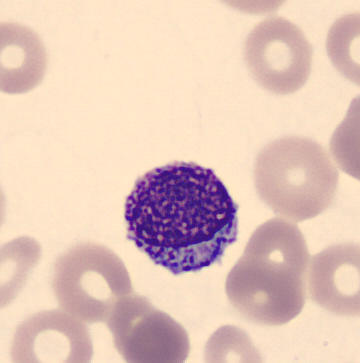
{"cell_type": "myelocyte", "lineage": "myeloid"}